Brightfield microscopy, 40× oil immersion. May-Grünwald-Giemsa stain. Bone marrow smear — 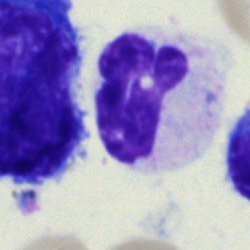

The classification is neutrophil (segmented).